Bone marrow aspirate smear: 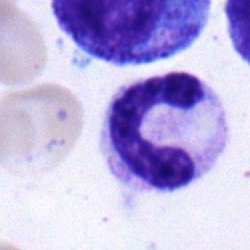
Impression → band neutrophil.